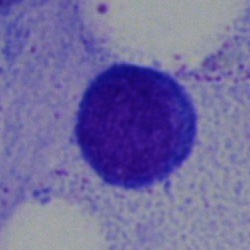Classification: lymphocyte.